Bone marrow aspirate smear. Brightfield microscopy, 40× oil immersion
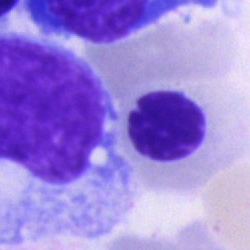 {"cell_type": "nucleated red cell", "lineage": "erythroid"}